Cell of interest centered in the field. Peripheral blood film — 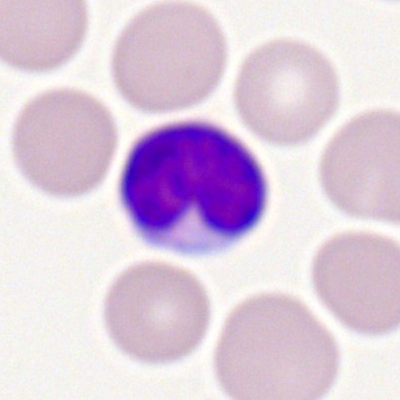
Morphological class = typical lymphocyte.